Brightfield microscopy, 40× oil immersion · 250×250 · bone marrow smear: 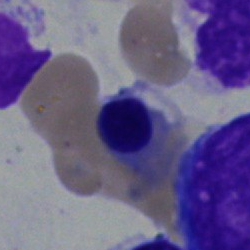The cell shown is a normoblast.